Peripheral blood film: 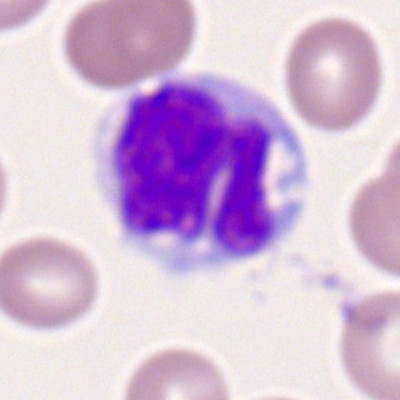

Monocyte.